Bone marrow smear:
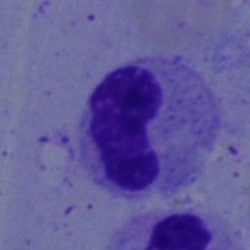

Q: What cell is this?
A: A metamyelocyte.